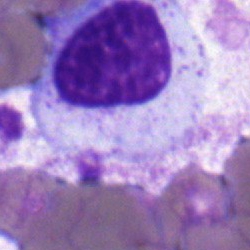Lymphocyte.